Bone marrow aspirate smear
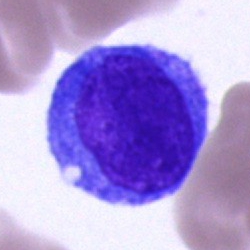Cell — blast.